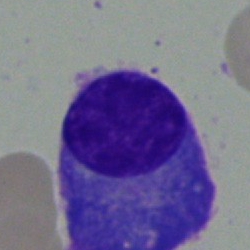

Cell at the center identified as a plasmacyte.